Romanowsky-stained. Brightfield, 100× oil-immersion objective. Peripheral blood smear
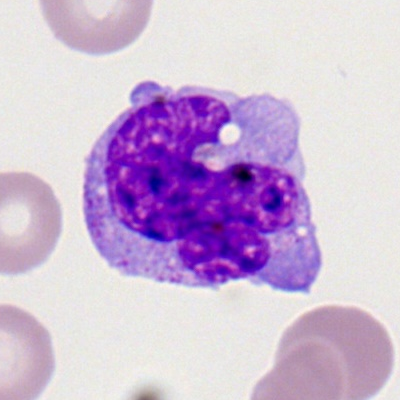
Morphological class: monocyte.